Bone marrow aspirate smear
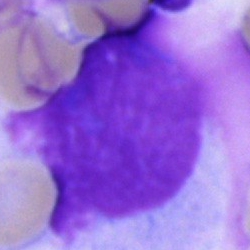

Q: What is shown here?
A: An artefact.